Bone marrow smear: 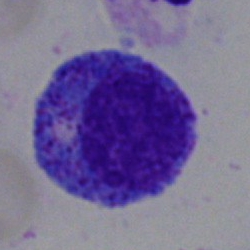Showing a promyelocyte.